Bone marrow aspirate smear: 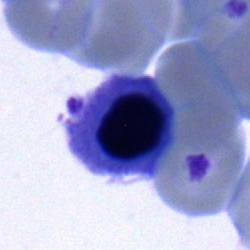Showing an erythroblast.